40× oil immersion · field centered on one cell · bone marrow aspirate smear: 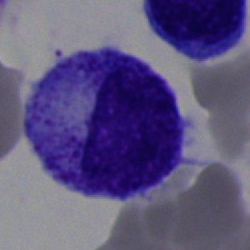Impression — promyelocyte.